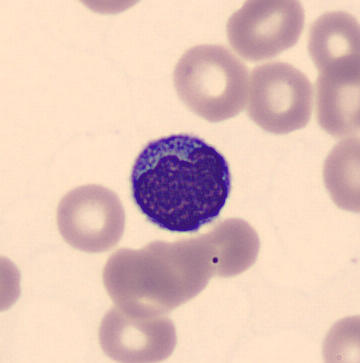

Morphology — lymphocyte. Peripheral blood film.